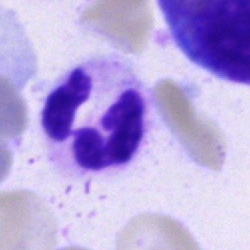 Q: Which cell type is shown here?
A: This is a segmented neutrophil.